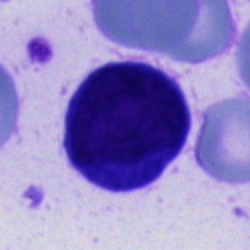
Impression — unidentifiable cell.